Bone marrow aspirate smear; single-cell crop — 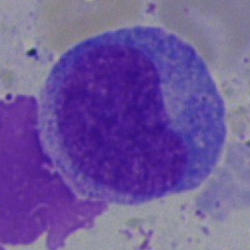
Promyelocyte.